Bone marrow aspirate smear.
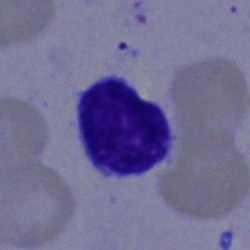Showing a lymphocyte.